Bone marrow smear · May-Grünwald-Giemsa stain · image size 250×250 — 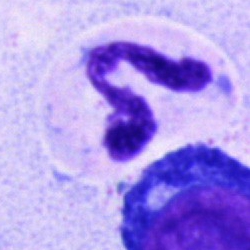

Q: What is shown here?
A: This is a segmented neutrophil.